Bone marrow smear
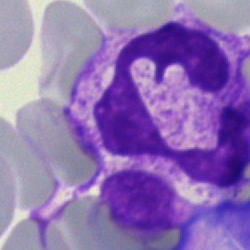

A neutrophil (segmented).